Bone marrow aspirate smear. 40× objective, oil immersion.
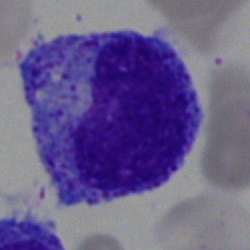This is a progranulocyte.